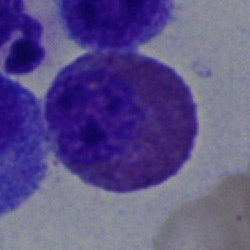Morphology — eosinophilic granulocyte.